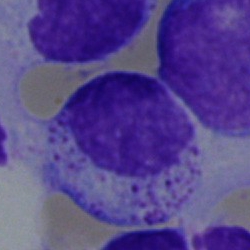 Classification — myelocyte.